Bone marrow aspirate smear. 40× objective, oil immersion. Pappenheim-stained:
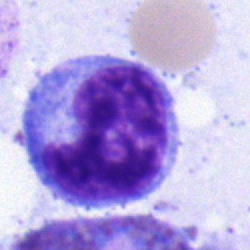

The morphological class is monocyte.